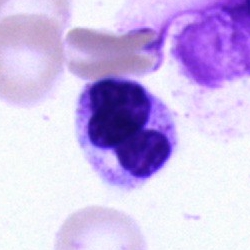 Bone marrow aspirate smear, cell at the center — polymorphonuclear neutrophil.